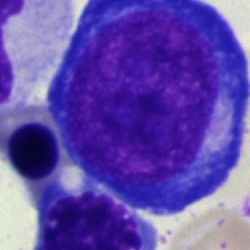Classification: pronormoblast.